Bone marrow smear. May-Grünwald-Giemsa/Pappenheim stain
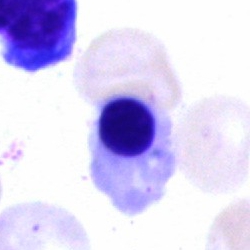 Q: Identify the cell.
A: Erythroblast.